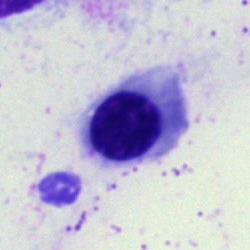
Impression → nucleated red blood cell.